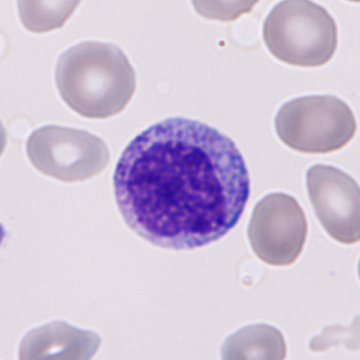 The cell type is granulocyte precursor.
Peripheral blood film.